Bone marrow smear
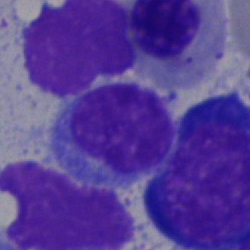The cell type is lymphocyte.